Bone marrow smear: 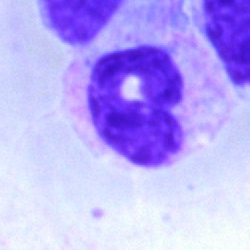Morphology consistent with a neutrophil (segmented).